Peripheral blood film
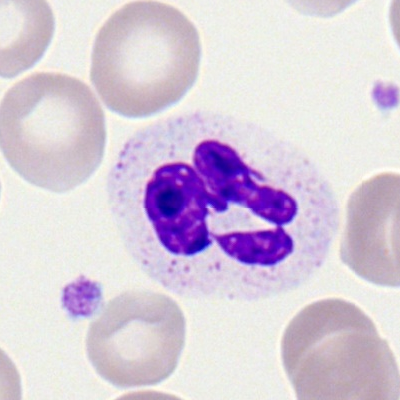Classification — neutrophil (segmented).